Pappenheim-stained · bone marrow aspirate smear · brightfield, 40× oil-immersion objective: 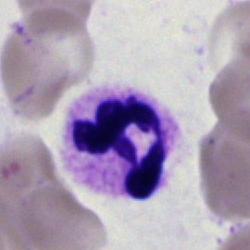

Q: What cell is this?
A: A segmented neutrophil.